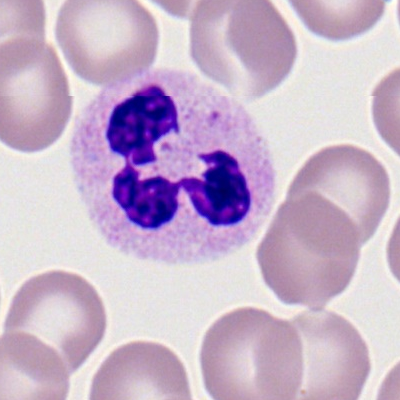Cell type = polymorphonuclear neutrophil.